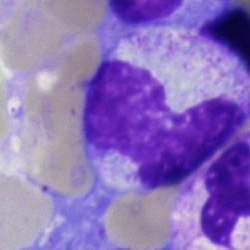 Cell type — stab cell.